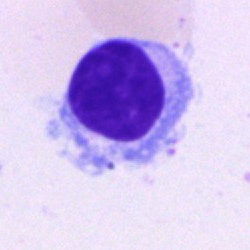 Q: Which cell type is shown here?
A: This is a lymphocyte.